Bone marrow aspirate smear — 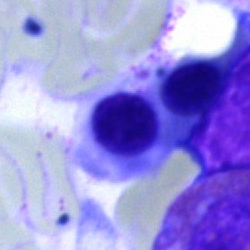 {"cell_type": "nucleated red blood cell", "lineage": "erythroid"}